Bone marrow aspirate smear
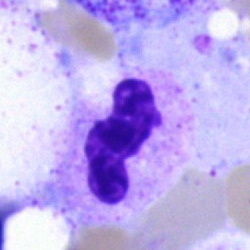Segmented neutrophil.